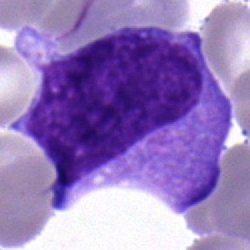
Morphology → monocyte.